Peripheral blood film. Field centered on one cell.
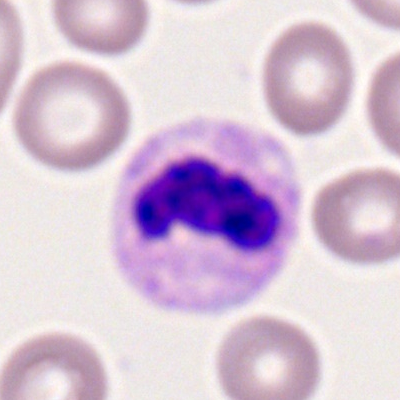Polymorphonuclear neutrophil.